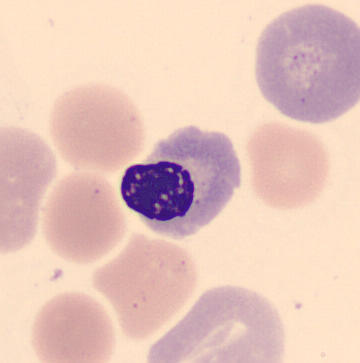

The cell is nucleated red cell.